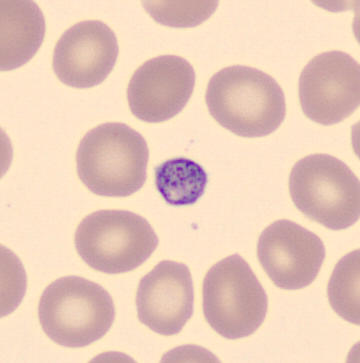
Peripheral blood smear showing a platelet (thrombocyte).